Bone marrow aspirate smear.
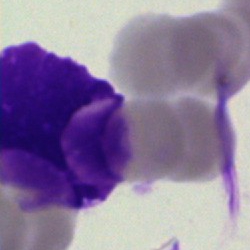

Specimen: bone marrow aspirate smear.
Cell: artifact.